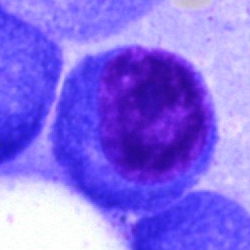 Q: What cell is this?
A: Plasmacyte.